Bone marrow aspirate smear; 250×250; cropped around one cell
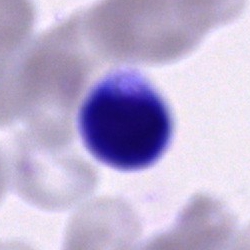

Cell = unidentifiable cell.